100× oil immersion, 14.14 px/µm. Peripheral blood film.
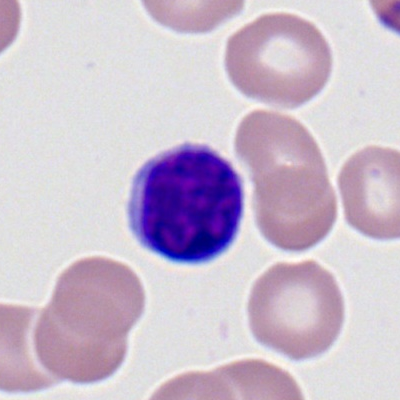
Cell type = typical lymphocyte.